Brightfield, 40× oil-immersion objective; bone marrow aspirate smear:
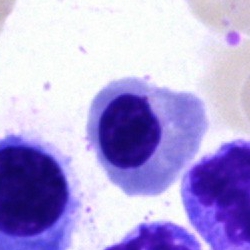 Q: What type of cell is this?
A: A nucleated red cell.